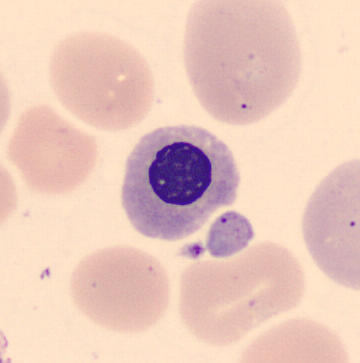

Showing an erythroblast.